Bone marrow aspirate smear:
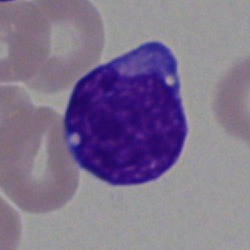 Blast.